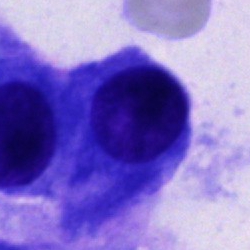
Specimen: bone marrow smear.
Cell type: cell not matching the other categories.